Bone marrow aspirate smear:
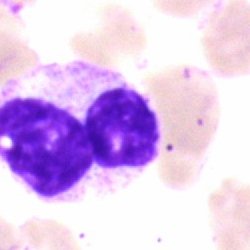
Impression → neutrophil (segmented).